250 by 250 pixels · bone marrow smear:
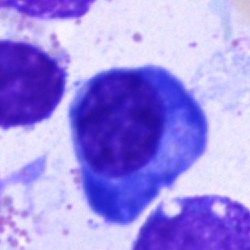
This is a plasma cell.